360 by 363 pixels. Peripheral blood film — 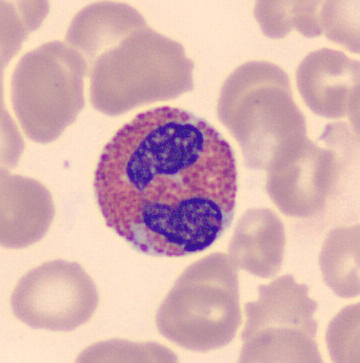

Specimen: peripheral blood film.
Classification: eosinophil.